Bone marrow aspirate smear:
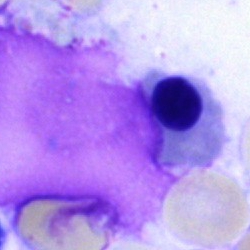

Specimen: bone marrow aspirate smear.
Classification: nucleated red blood cell.
Lineage: erythroid.